Brightfield, 100× oil-immersion objective. Peripheral blood smear.
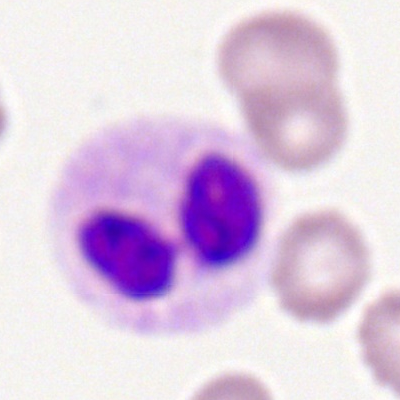

Cell type — neutrophil (segmented).